Bone marrow aspirate smear. Image size 250×250. 40× oil immersion:
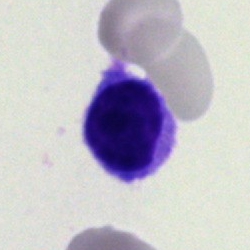
Lymphocyte.